Single-cell crop · bone marrow smear · MGG-stained: 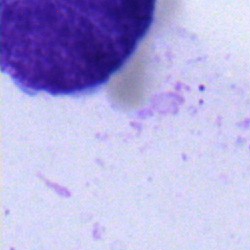
Cell type = metamyelocyte.